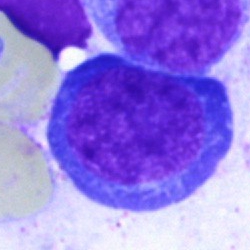

Specimen: bone marrow smear.
Morphological class: nucleated red blood cell.